400×400. Peripheral blood film:
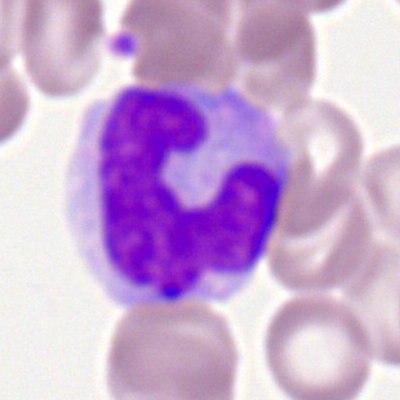

{"cell_type": "monocyte", "lineage": "myeloid"}